Cropped around one cell. Bone marrow smear — 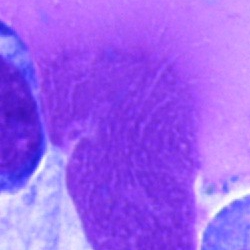
Classification = artifact.